Bone marrow smear · cropped around one cell — 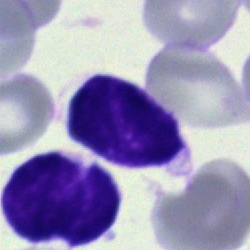

Morphology consistent with a lymphocyte.